Peripheral blood smear: 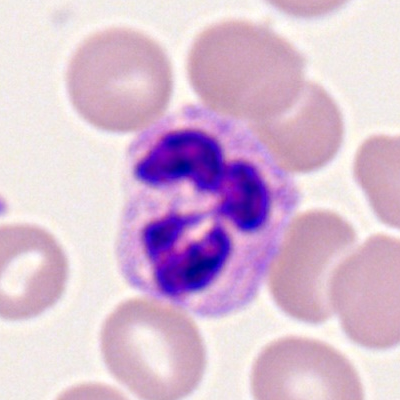 A neutrophil (segmented).